Peripheral blood smear; brightfield, 100× oil-immersion objective: 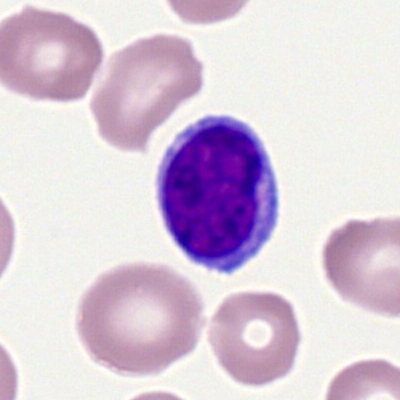A typical lymphocyte.